Brightfield microscopy, 40× oil immersion. Bone marrow aspirate smear. Image size 250×250
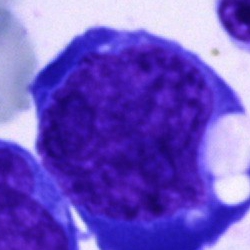 The cell shown is a blast.